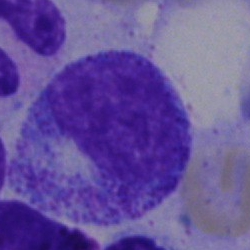Classification — promyelocyte.